Bone marrow aspirate smear. Field centered on one cell. 250 by 250 pixels:
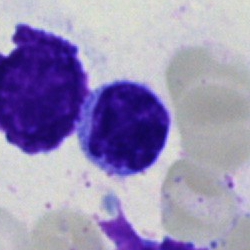Specimen: bone marrow smear.
Classification: lymphocyte.
Lineage: lymphoid.